Bone marrow aspirate smear.
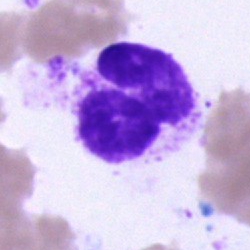

Cell at the center identified as a polymorphonuclear neutrophil.